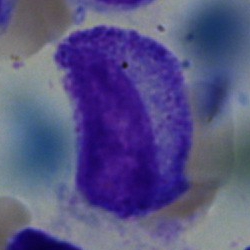

Morphology — progranulocyte.